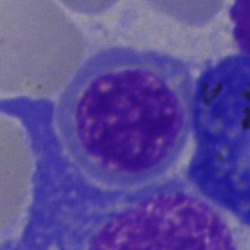The classification is erythroblast.